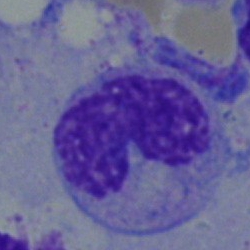 Impression → monocyte.